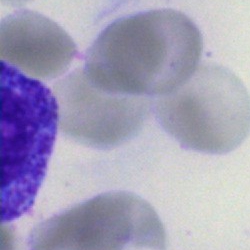Unidentifiable cell.